MGG-stained · bone marrow smear — 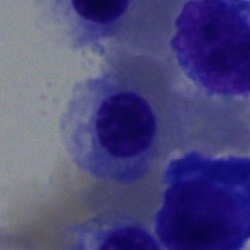

Specimen: bone marrow smear.
Morphological class: nucleated red blood cell.